Peripheral blood film. Romanowsky-type stain. Image size 400×400
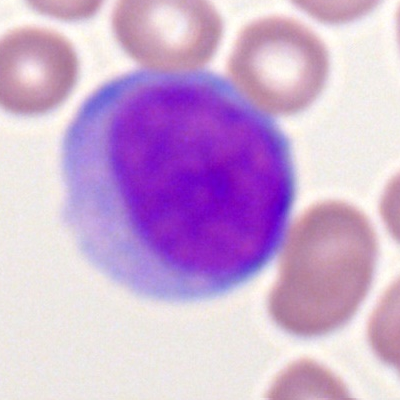

The cell shown is a myeloid blast.